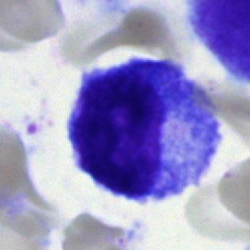Morphology → progranulocyte.